Single-cell crop; bone marrow smear — 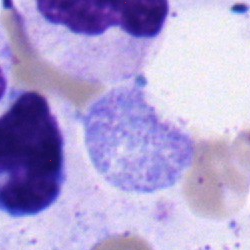
The classification is neutrophil (band).